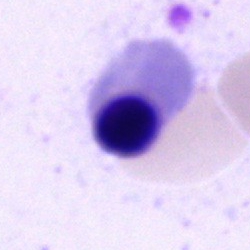

Cell type — nucleated red cell.